May-Grünwald-Giemsa/Pappenheim stain. 250×250. Bone marrow smear.
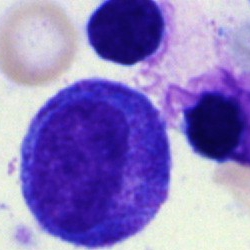

This is a progranulocyte.